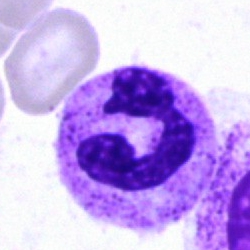Impression — neutrophil (segmented).